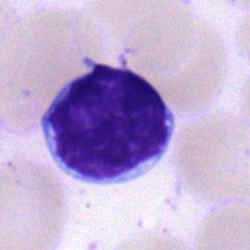
Morphological class: lymphocyte.